Bone marrow aspirate smear; brightfield, 40× oil-immersion objective; 250 by 250 pixels: 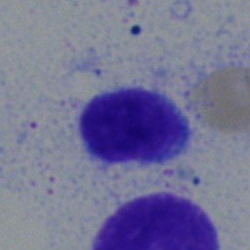

Morphology consistent with a lymphocyte.